Bone marrow smear — 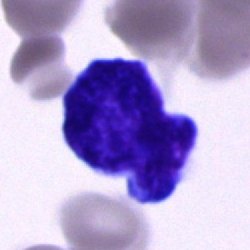

{"cell_type": "blast cell"}